Field centered on one cell · peripheral blood film
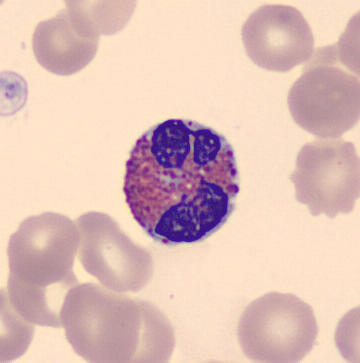

Identified as an eosinophilic granulocyte.